Image size 250×250. Cropped around one cell. Bone marrow aspirate smear.
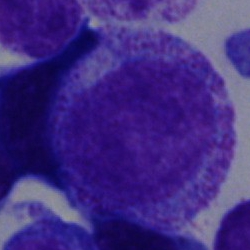This is a progranulocyte.